Bone marrow smear:
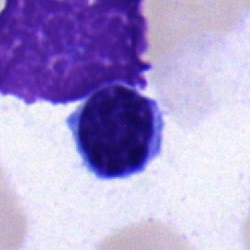The cell shown is a lymphocyte.